250×250 px · bone marrow smear · field centered on one cell.
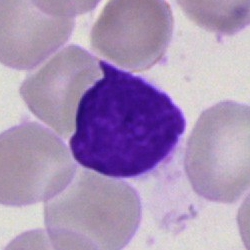Specimen: bone marrow smear.
Cell type: lymphocyte.
Lineage: lymphoid.